Bone marrow smear
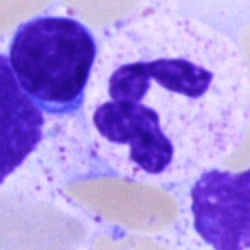
The cell type is segmented neutrophil.